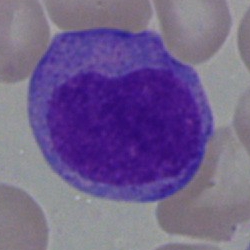Morphological class: monocyte.